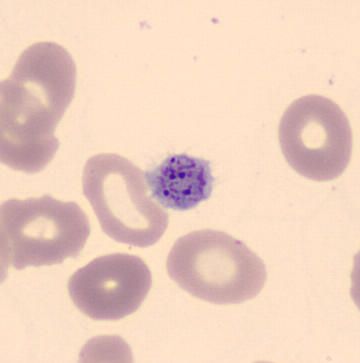 Preparation: Peripheral blood film.

This is a thrombocyte.